Bone marrow aspirate smear · MGG-stained — 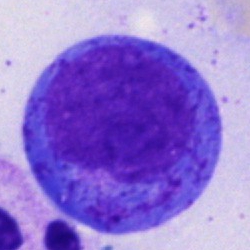 Cell at the center identified as a promyelocyte.